May-Grünwald-Giemsa/Pappenheim stain · bone marrow aspirate smear: 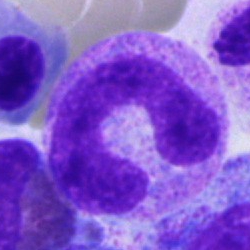Cell at the center identified as a band-form neutrophil.